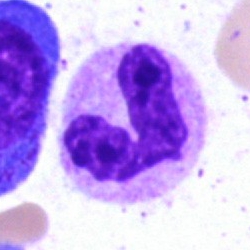A band neutrophil.